250×250 · cropped around one cell · bone marrow smear: 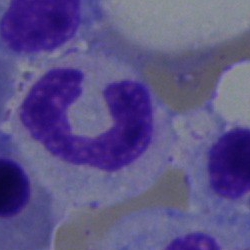
Cell — segmented neutrophil.